MGG-stained. Bone marrow aspirate smear.
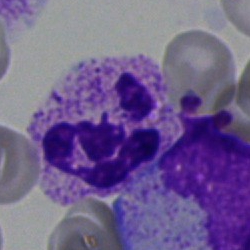 Specimen: bone marrow smear.
Cell: segmented neutrophil.